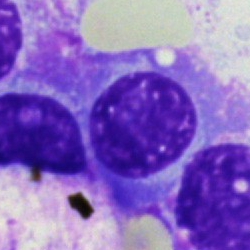

A plasma cell.